Peripheral blood smear. 100× objective, oil immersion — 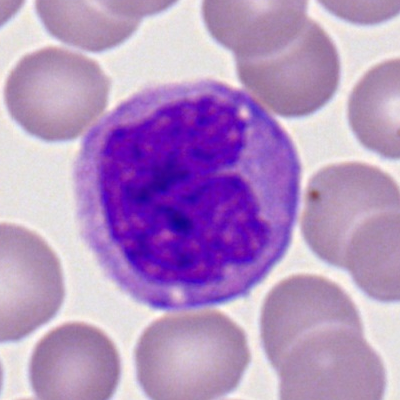

Morphological class — monocyte.